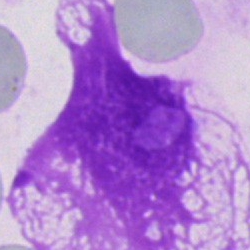
Impression → artifact.